Bone marrow smear.
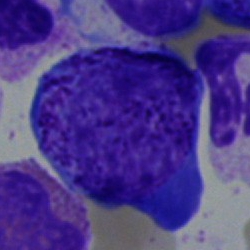A progranulocyte.